Bone marrow smear:
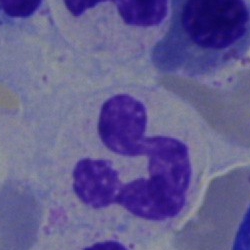Cell type — neutrophil (segmented).